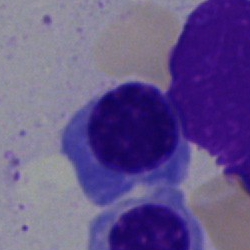 Impression — normoblast.